Bone marrow smear
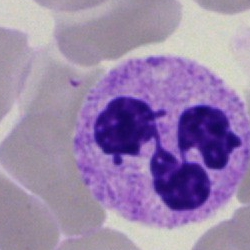

Morphology consistent with a segmented neutrophil.